Bone marrow smear · single-cell crop · May-Grünwald-Giemsa/Pappenheim stain.
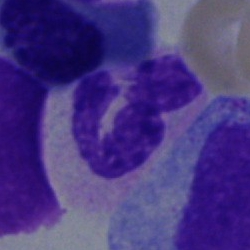

Q: What type of cell is this?
A: This is a polymorphonuclear neutrophil.